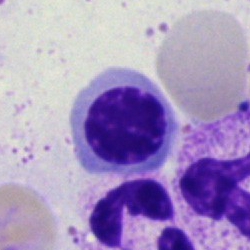

Impression — erythroblast.